Peripheral blood film: 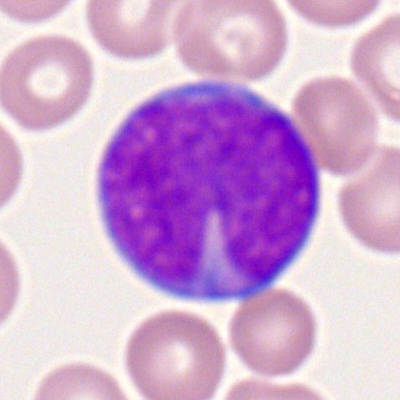 This is a myeloblast.